Bone marrow aspirate smear
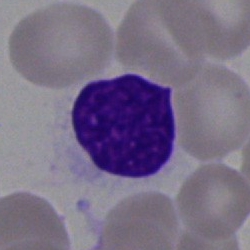 Specimen: bone marrow aspirate smear.
Classification: artifact.